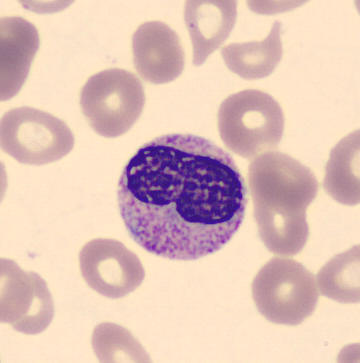 The cell shown is a metamyelocyte.
Image: Peripheral blood film.